40× objective, oil immersion; bone marrow smear.
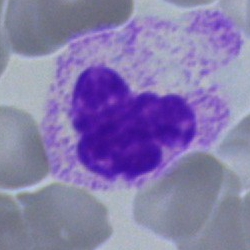 Showing a segmented neutrophil.